Bone marrow smear · 40× objective, oil immersion — 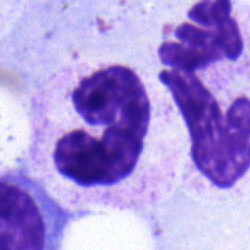A band neutrophil.